Bone marrow aspirate smear.
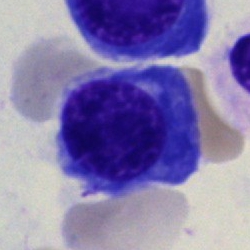

Showing an erythroblast.